Field centered on one cell · bone marrow smear — 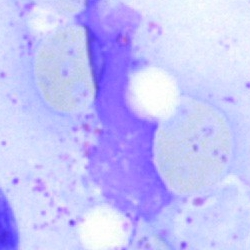

Artefact.